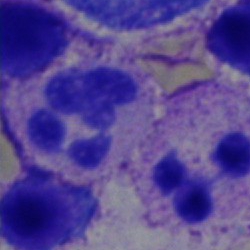

Q: What cell is this?
A: Segmented neutrophil.